Single-cell crop; bone marrow aspirate smear
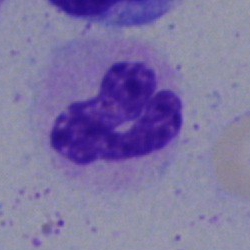Showing a neutrophil (segmented).